250 by 250 pixels · bone marrow smear · brightfield microscopy, 40× oil immersion:
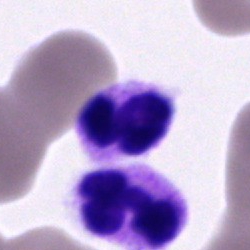 Q: Identify the cell.
A: Neutrophil (segmented).